May-Grünwald-Giemsa stain. Bone marrow smear. Brightfield, 40× oil-immersion objective.
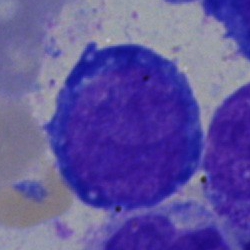A pronormoblast.